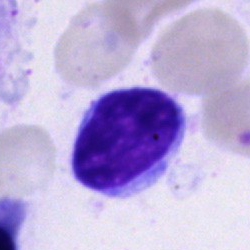 The classification is plasma cell.